Bone marrow smear · brightfield, 40× oil-immersion objective — 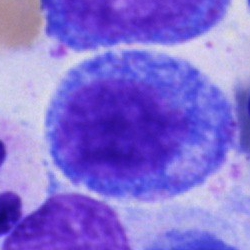
The cell shown is a promyelocyte.